Peripheral blood film: 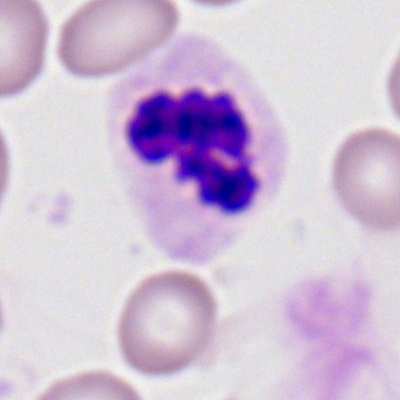
Morphological class — segmented neutrophil.